MGG-stained · bone marrow smear · single-cell crop
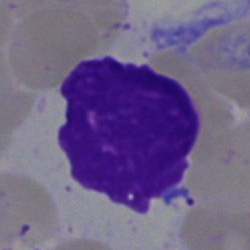

Morphology consistent with an artifact.